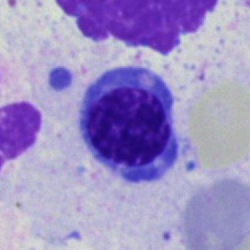

Morphological class = normoblast.